Bone marrow aspirate smear.
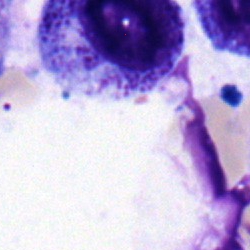Q: Identify the cell.
A: This is a myelocyte.